Bone marrow aspirate smear: 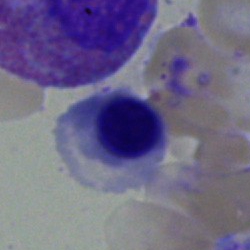Q: What cell is this?
A: A nucleated red cell.